Bone marrow aspirate smear:
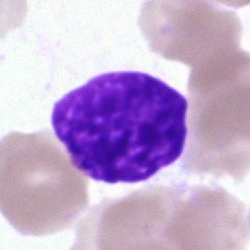 Morphological class = artifact.